400×400. Peripheral blood smear. Cropped around one cell:
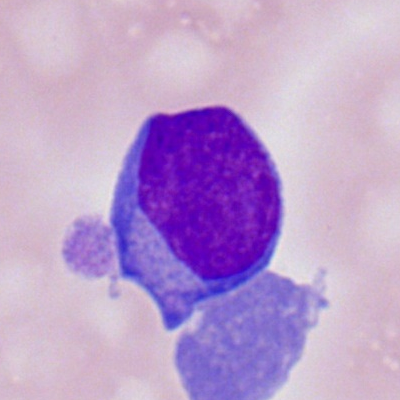
{"cell_type": "myeloid blast"}